Bone marrow aspirate smear: 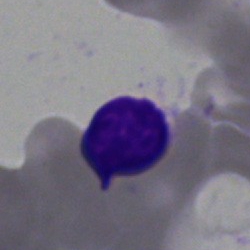Q: What cell is this?
A: It is a lymphocyte.